Image size 250×250. Bone marrow smear.
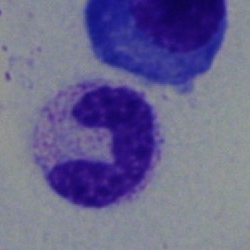
Classification = band neutrophil.